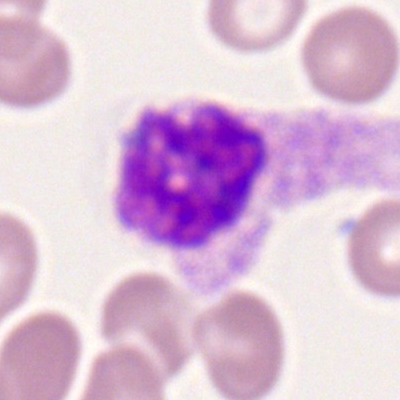 Q: What cell is this?
A: It is a monocyte.